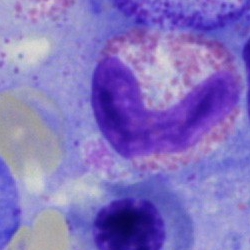

An eosinophil.